Bone marrow aspirate smear.
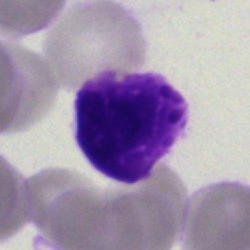

Q: What is shown here?
A: An artifact.